250×250 · bone marrow smear.
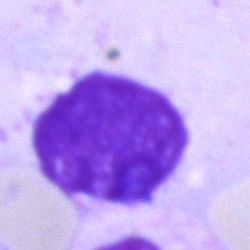
Cell type: artefact.